Brightfield microscopy, 40× oil immersion. Bone marrow smear. 250×250 px: 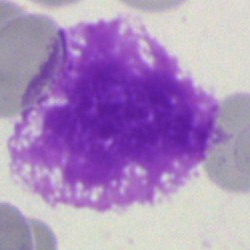

Cell at the center identified as an artifact.